Peripheral blood film: 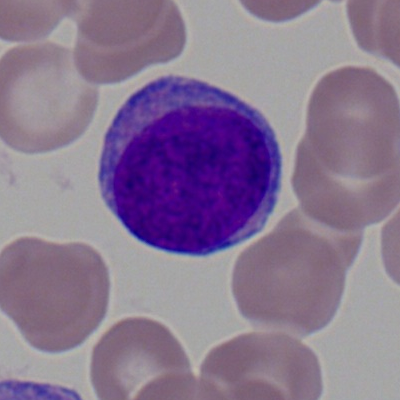
Q: Identify the cell.
A: It is a myeloblast.